Brightfield, 40× oil-immersion objective; bone marrow smear — 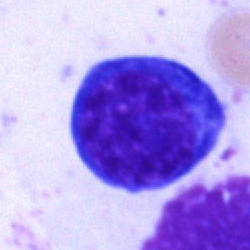 The classification is nucleated red blood cell.